Bone marrow smear — 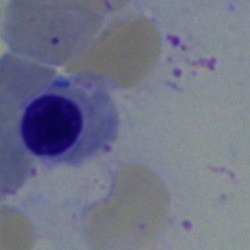Morphology — normoblast.